Bone marrow smear — 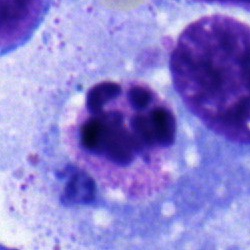The cell shown is a neutrophil (segmented).